Bone marrow smear
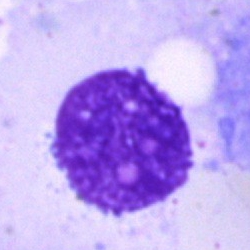
An artifact.